Bone marrow smear
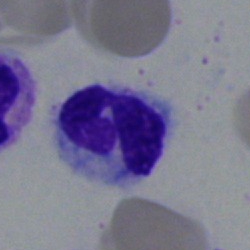

The cell is polymorphonuclear neutrophil.